Bone marrow smear
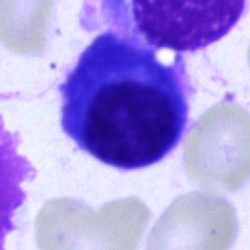Specimen: bone marrow aspirate smear.
Cell type: plasma cell.